Bone marrow aspirate smear; brightfield, 40× oil-immersion objective.
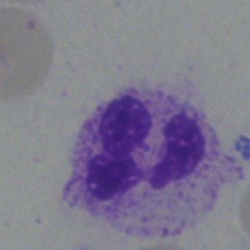Specimen: bone marrow smear.
Cell type: segmented neutrophil.